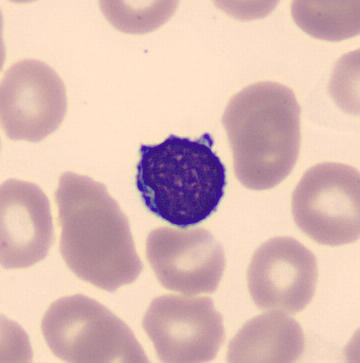
Cell at the center identified as a lymphocyte.